Bone marrow smear: 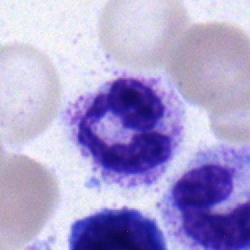 Cell at the center identified as a polymorphonuclear neutrophil.